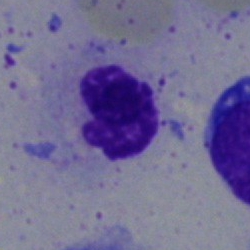 Bone marrow smear showing a polymorphonuclear neutrophil.